Bone marrow aspirate smear — 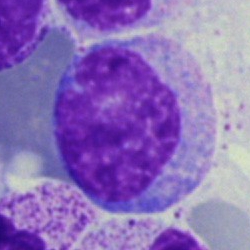

Monocyte.